Bone marrow aspirate smear · MGG-stained · cropped around one cell
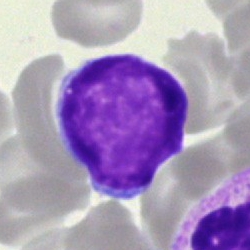

Classification — lymphocyte.